Bone marrow aspirate smear — 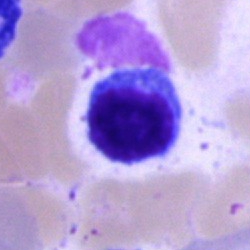The morphological class is lymphocyte.